Bone marrow smear · brightfield, 40× oil-immersion objective:
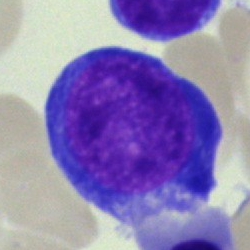 Showing a pronormoblast.